Bone marrow aspirate smear — 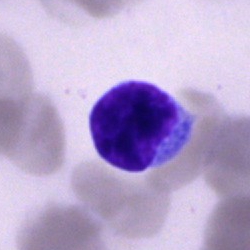

Cell = lymphocyte.